Bone marrow smear · May-Grünwald-Giemsa/Pappenheim stain
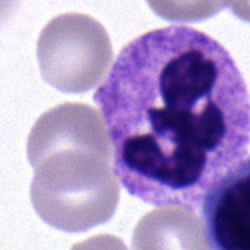 Cell: polymorphonuclear neutrophil.